Image size 250×250 · bone marrow smear · single-cell crop — 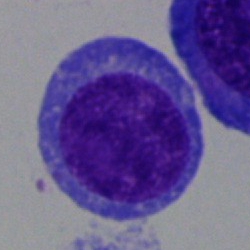

Q: What is the morphological classification of this cell?
A: A blast.